Brightfield, 40× oil-immersion objective; bone marrow smear: 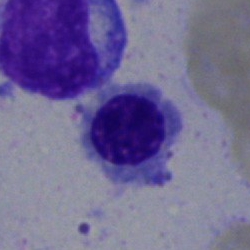

Q: What type of cell is this?
A: Normoblast.